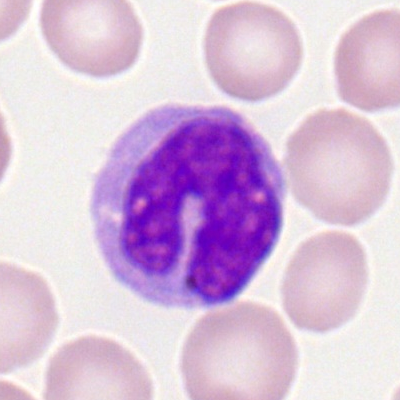
{"cell_type": "monocyte"}